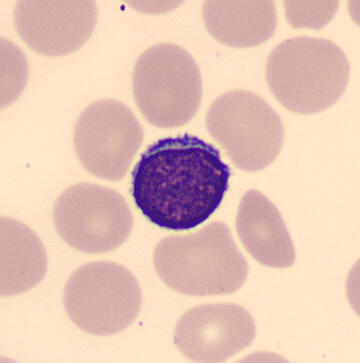This is a lymphocyte.

Peripheral blood smear; cell of interest centered in the field.